Bone marrow aspirate smear: 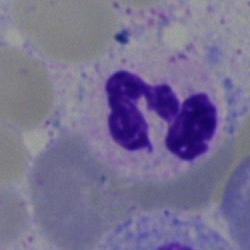 {"cell_type": "neutrophil (segmented)", "lineage": "myeloid"}